Bone marrow aspirate smear.
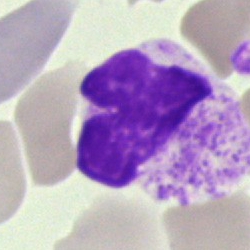

Cell = unidentifiable cell.